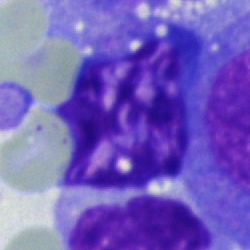
Artifact.